Bone marrow smear.
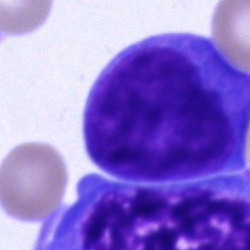 Blast cell.